Bone marrow smear — 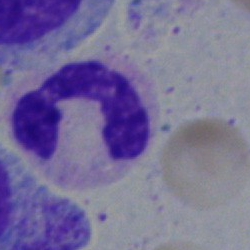
{"cell_type": "polymorphonuclear neutrophil", "lineage": "myeloid"}